May-Grünwald-Giemsa stain. Bone marrow smear
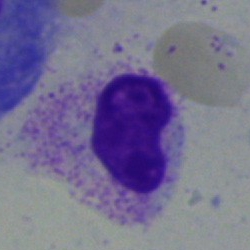Cell = metamyelocyte.